Bone marrow smear; brightfield, 40× oil-immersion objective.
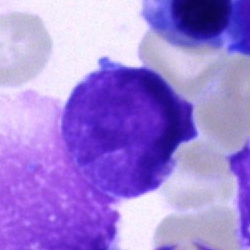Q: Which cell type is shown here?
A: A blast cell.